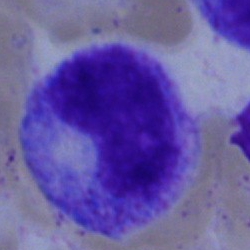

Bone marrow aspirate smear, cell at the center — metamyelocyte.